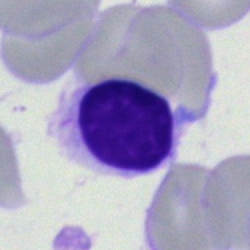
Morphology — lymphocyte.